Bone marrow smear — 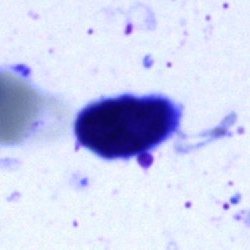Cell at the center identified as an artifact.